Brightfield, 40× oil-immersion objective; bone marrow smear.
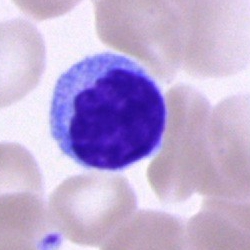

Morphology — lymphocyte.